MGG-stained · bone marrow smear.
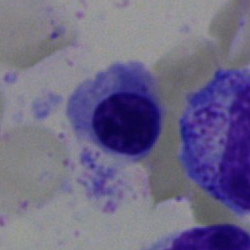

This is a normoblast.